Peripheral blood film:
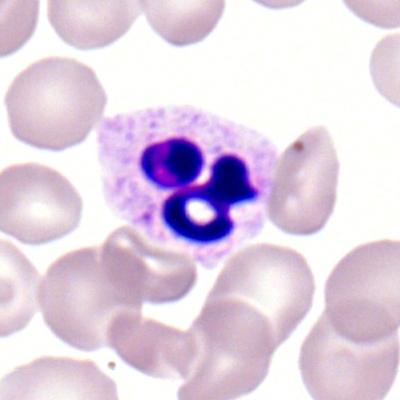 The morphological class is neutrophil (segmented).